40× objective, oil immersion · 250 by 250 pixels · bone marrow smear.
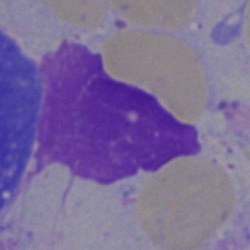 Cell at the center identified as an artefact.